Bone marrow aspirate smear
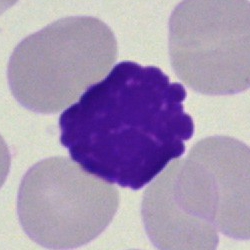

Cell at the center identified as an artefact.